Bone marrow aspirate smear. Cell of interest centered in the field:
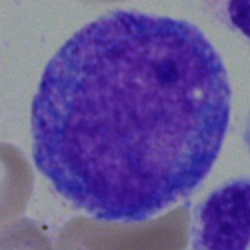

The morphological class is promyelocyte.